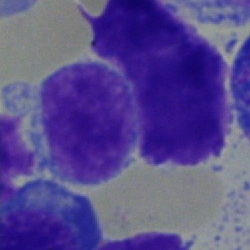{"cell_type": "lymphocyte", "lineage": "lymphoid"}